Bone marrow smear: 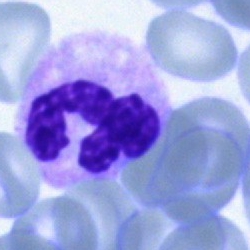The cell type is segmented neutrophil.